Bone marrow smear: 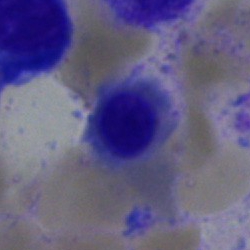 Specimen: bone marrow aspirate smear.
Cell type: normoblast.
Lineage: erythroid.